Bone marrow smear
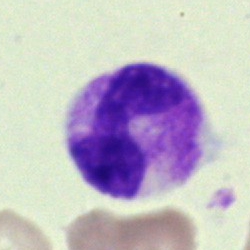Classification — segmented neutrophil.